Bone marrow aspirate smear. Pappenheim-stained.
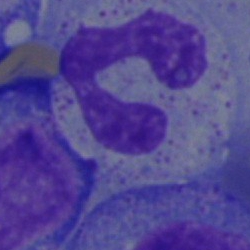Morphological class — neutrophil (band).